Bone marrow aspirate smear: 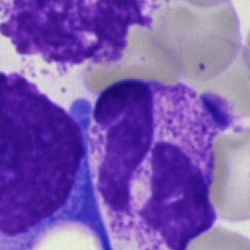

Neutrophil (segmented).